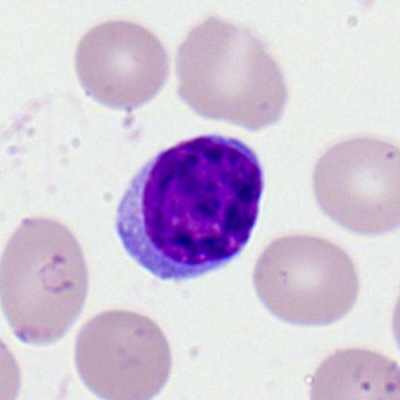

Q: What is the morphological classification of this cell?
A: It is a lymphocyte.